Bone marrow aspirate smear — 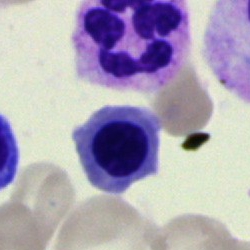Cell at the center identified as an erythroblast.